Bone marrow aspirate smear · brightfield, 40× oil-immersion objective · May-Grünwald-Giemsa/Pappenheim stain — 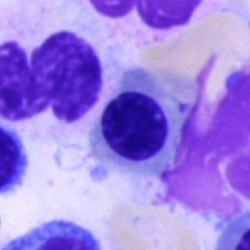
Impression — erythroblast.